40× oil immersion; bone marrow aspirate smear: 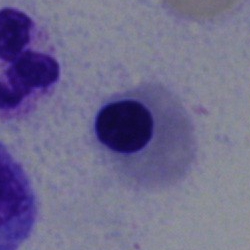
Morphology consistent with an erythroblast.